Cropped around one cell · bone marrow smear: 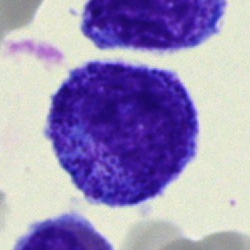The cell shown is a promyelocyte.